Bone marrow aspirate smear. May-Grünwald-Giemsa/Pappenheim stain:
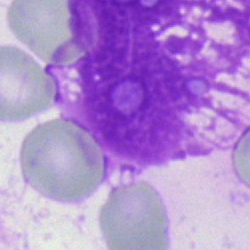
The cell shown is an artefact.